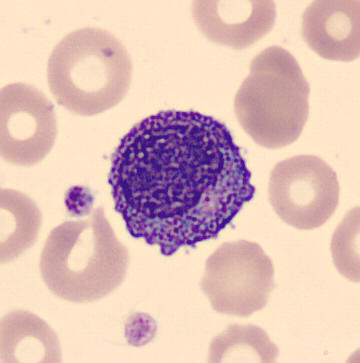

Image size 360×363; field centered on one cell; peripheral blood film. This is a progranulocyte.